400×400 px · peripheral blood smear.
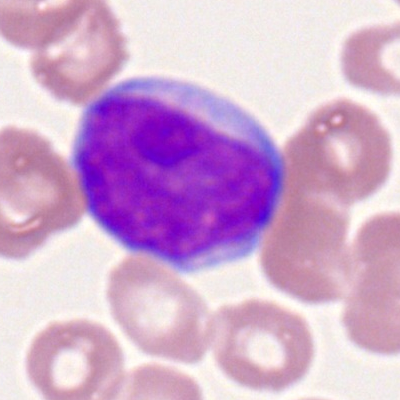Showing a myeloblast.